Bone marrow smear:
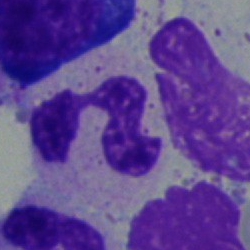
Classification — polymorphonuclear neutrophil.